Peripheral blood smear:
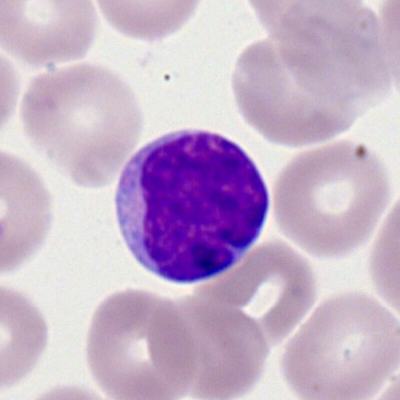Cell at the center identified as a lymphocyte.